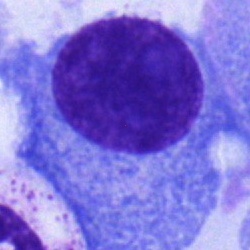

Specimen: bone marrow smear.
Morphological class: plasmacyte.
Lineage: lymphoid.